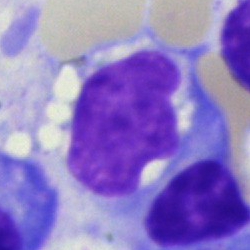
Specimen: bone marrow aspirate smear.
Classification: monocyte.